May-Grünwald-Giemsa stain · bone marrow smear · cropped around one cell:
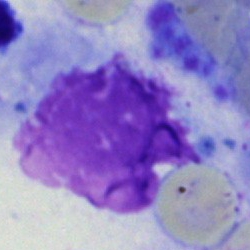Artifact.